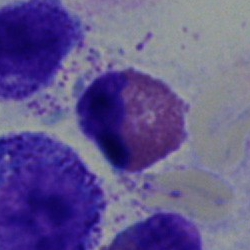
The cell is eosinophilic granulocyte.